Bone marrow smear. 250×250 px:
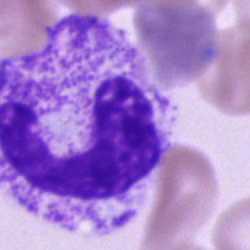 Band-form neutrophil.